May-Grünwald-Giemsa/Pappenheim stain. Bone marrow smear.
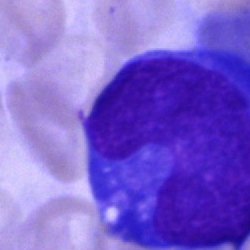Specimen: bone marrow smear.
Cell: blast cell.